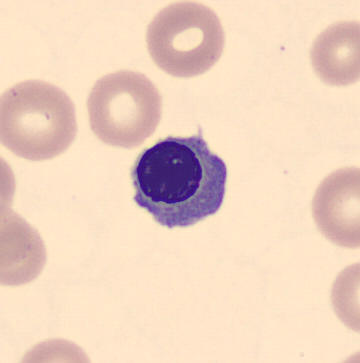Cell — normoblast. Peripheral blood smear.